Field centered on one cell; bone marrow aspirate smear: 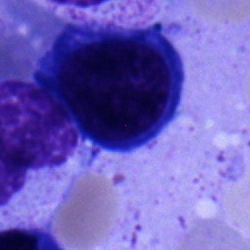This is a nucleated red blood cell.